Peripheral blood smear
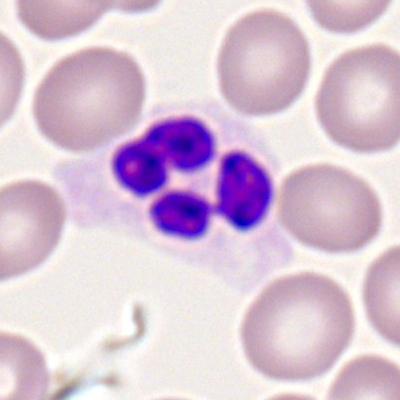
Segmented neutrophil.